250×250; May-Grünwald-Giemsa/Pappenheim stain; bone marrow smear
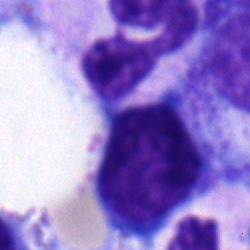

Classification — neutrophil (segmented).